Bone marrow smear.
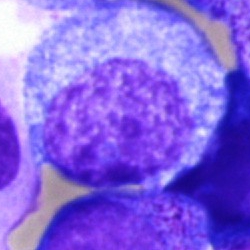 Q: Identify the cell.
A: This is a progranulocyte.